Brightfield, 40× oil-immersion objective; Pappenheim-stained; bone marrow smear.
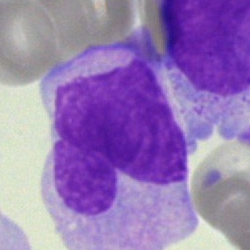Impression — monocyte.